Bone marrow smear — 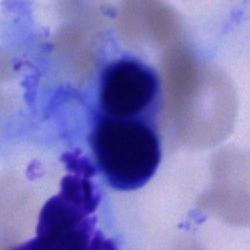
Specimen: bone marrow smear.
Cell: artifact.